Bone marrow aspirate smear · 250 by 250 pixels: 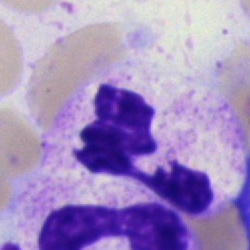

Q: Which cell type is shown here?
A: A polymorphonuclear neutrophil.